Brightfield, 40× oil-immersion objective · bone marrow aspirate smear: 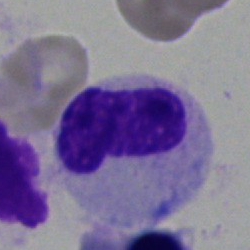
Cell — band-form neutrophil.